Brightfield, 40× oil-immersion objective · bone marrow smear:
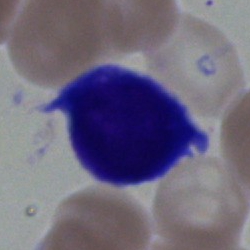 This is an unidentifiable cell.